Image size 250×250. Bone marrow smear.
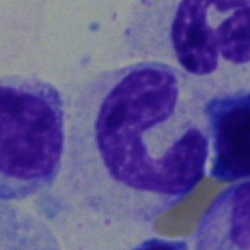

Morphology consistent with a neutrophil (band).